Brightfield, 40× oil-immersion objective · bone marrow smear: 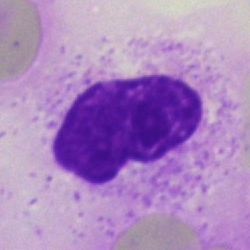
Impression → artifact.